Bone marrow smear; 250×250 px:
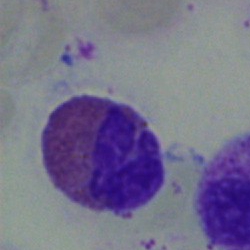
The morphological class is eosinophilic granulocyte.